Bone marrow smear: 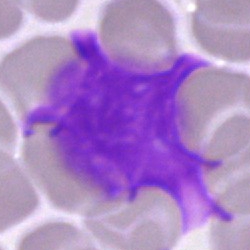
Cell type — artifact.